250×250 px. Bone marrow aspirate smear. Brightfield, 40× oil-immersion objective
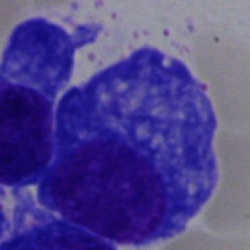
This is a plasma cell.